Bone marrow aspirate smear · 250×250 · May-Grünwald-Giemsa stain: 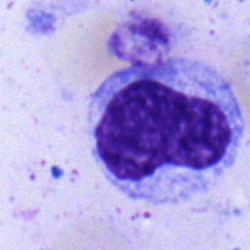Showing a metamyelocyte.